May-Grünwald-Giemsa/Pappenheim stain. Bone marrow aspirate smear. Brightfield, 40× oil-immersion objective — 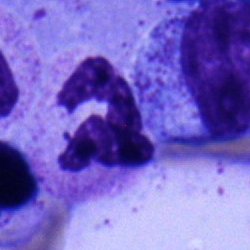Q: Which cell type is shown here?
A: Segmented neutrophil.